MGG-stained · bone marrow aspirate smear
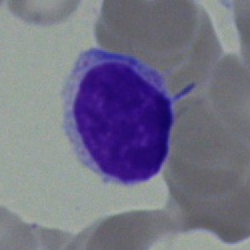
Impression — lymphocyte.